Field centered on one cell; peripheral blood smear — 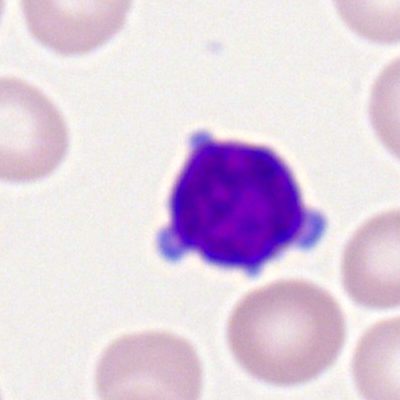
Specimen: peripheral blood smear.
Morphological class: lymphocyte.
Lineage: lymphoid.